Bone marrow aspirate smear; Pappenheim-stained
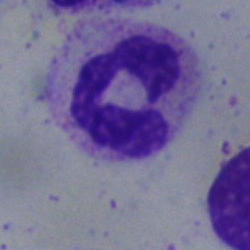Classification: segmented neutrophil.